May-Grünwald-Giemsa stain · bone marrow aspirate smear:
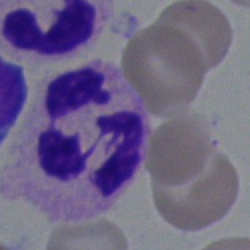

This is a segmented neutrophil.